Bone marrow smear · 40× oil immersion · May-Grünwald-Giemsa/Pappenheim stain — 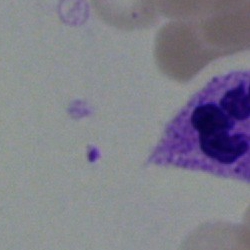Impression — polymorphonuclear neutrophil.